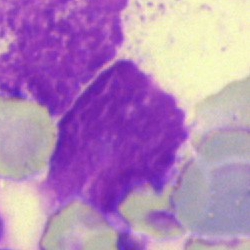
Classification: artifact.